Peripheral blood film — 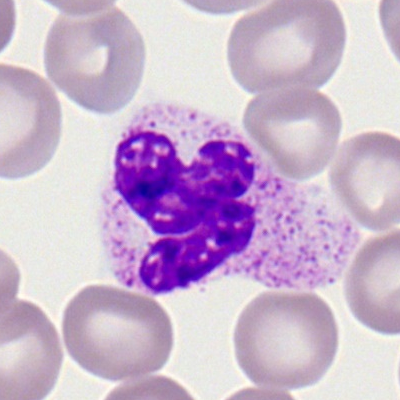
Morphology consistent with a neutrophil (segmented).